Bone marrow smear; 250×250 px — 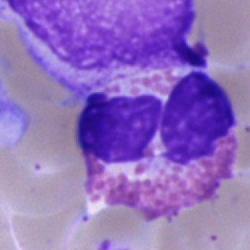Impression — eosinophil.